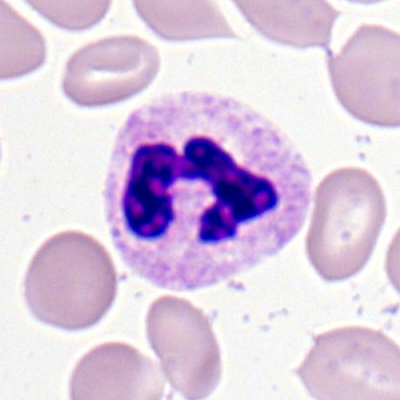Morphology consistent with a polymorphonuclear neutrophil.